Bone marrow smear:
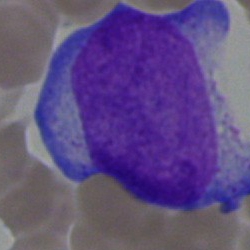 Morphology consistent with a blast.